Bone marrow smear. MGG-stained
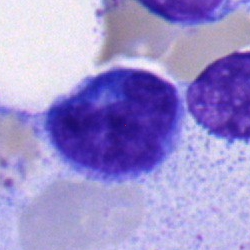 Morphological class = monocyte.